Bone marrow smear — 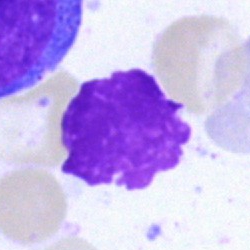Cell: artifact.